40× oil immersion · bone marrow aspirate smear — 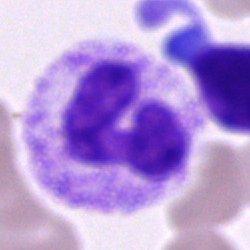 Showing a neutrophil (segmented).